Bone marrow smear; Pappenheim-stained; 250 by 250 pixels:
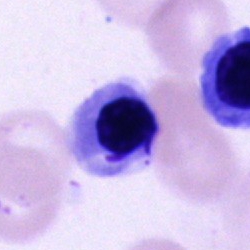 Morphology — nucleated red cell.